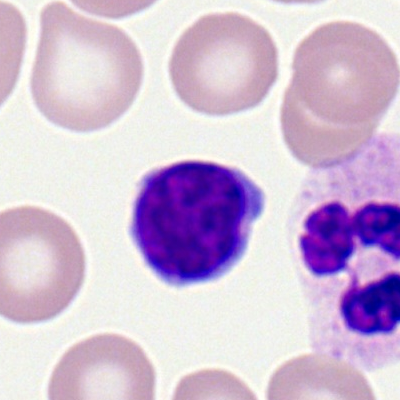 Specimen: peripheral blood film.
Morphological class: typical lymphocyte.